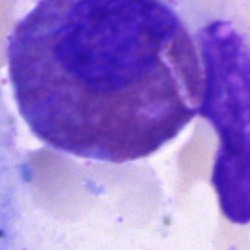 Cell type — eosinophil.